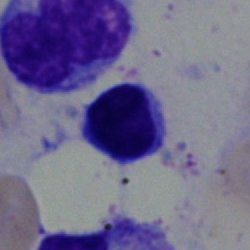Morphological class = nucleated red cell.